Bone marrow smear
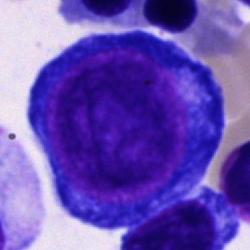

Cell — proerythroblast.